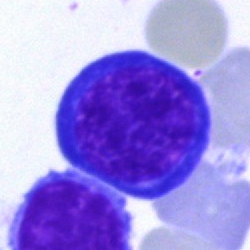Morphological class — normoblast.